Bone marrow smear — 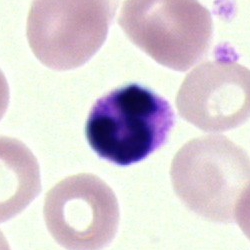

The cell shown is an artifact.